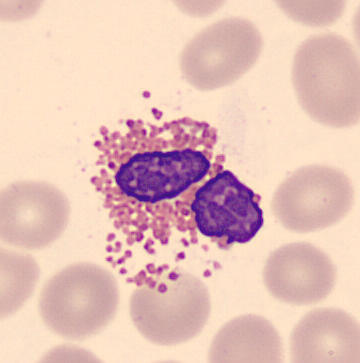

The cell type is eosinophil.
Preparation: 360×363 px · peripheral blood film · single-cell crop.